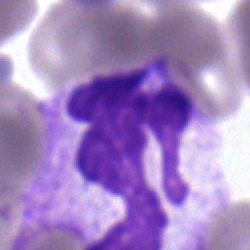 This is a segmented neutrophil.